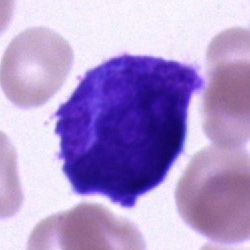 Q: What is shown here?
A: It is an unidentifiable cell.